Bone marrow smear. 40× objective, oil immersion — 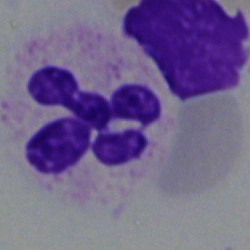 The cell type is neutrophil (segmented).